Bone marrow smear.
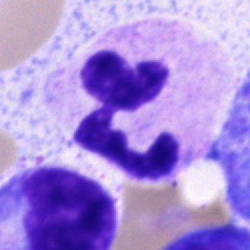

Cell type = segmented neutrophil.